Bone marrow smear; 250×250: 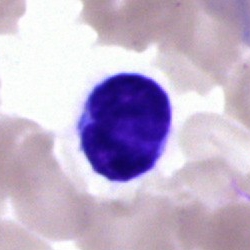Q: Which cell type is shown here?
A: This is a lymphocyte.